Bone marrow aspirate smear. 250×250 — 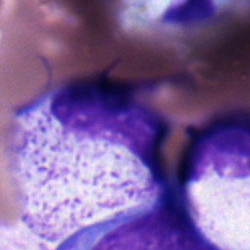 Cell at the center identified as a polymorphonuclear neutrophil.